Bone marrow smear: 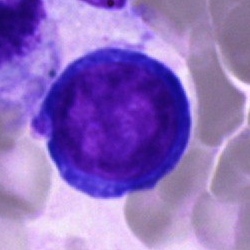
Q: What is shown here?
A: A pronormoblast.